Bone marrow smear.
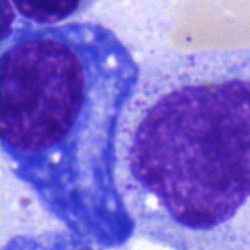

Impression — plasmacyte.